Bone marrow aspirate smear
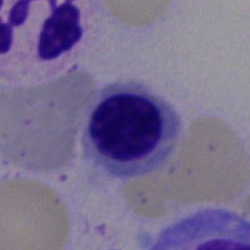
Nucleated red cell.